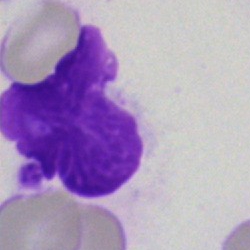 Q: What is shown here?
A: This is an artefact.